Bone marrow aspirate smear: 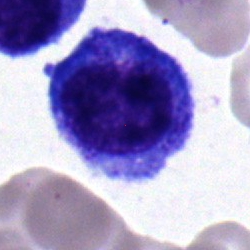Specimen: bone marrow smear.
Cell: progranulocyte.